Single-cell crop. Bone marrow aspirate smear: 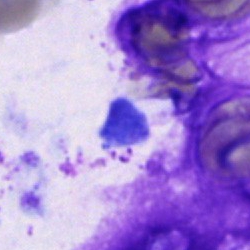Cell at the center identified as an artifact.